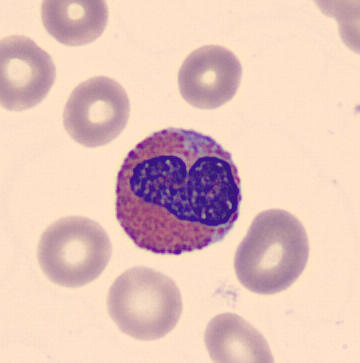 Impression → eosinophil.
Acquisition: Field centered on one cell. Peripheral blood smear. Imaged on a CellaVision DM96 analyser.